Bone marrow aspirate smear · May-Grünwald-Giemsa/Pappenheim stain:
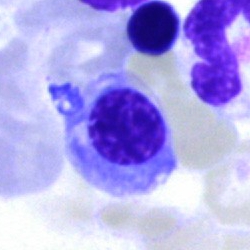
Cell type = erythroblast.